Single-cell crop; bone marrow aspirate smear: 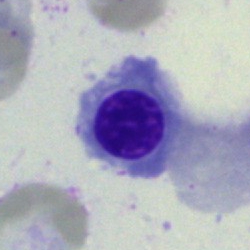Showing a normoblast.